Bone marrow smear:
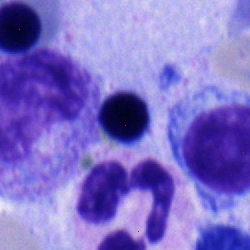This is a normoblast.